Bone marrow aspirate smear:
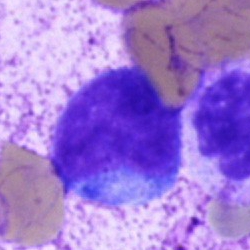 Cell type: blast.